Bone marrow smear — 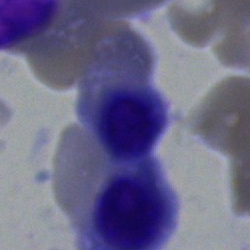
Showing a nucleated red blood cell.